May-Grünwald-Giemsa/Pappenheim stain. Bone marrow aspirate smear. Brightfield, 40× oil-immersion objective — 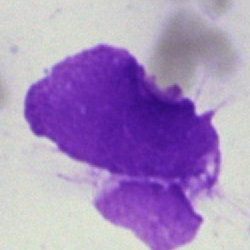
Cell type = artifact.